Bone marrow aspirate smear. Brightfield microscopy, 40× oil immersion: 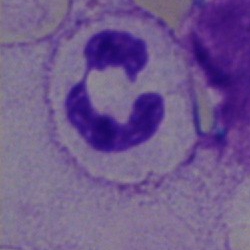 {"cell_type": "neutrophil (segmented)", "lineage": "myeloid"}